Bone marrow aspirate smear. 250 by 250 pixels — 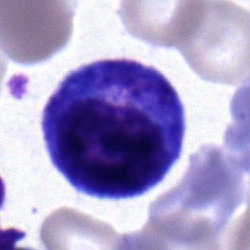Specimen: bone marrow aspirate smear.
Morphological class: progranulocyte.
Lineage: myeloid.